Bone marrow aspirate smear · 250×250 · 40× objective, oil immersion.
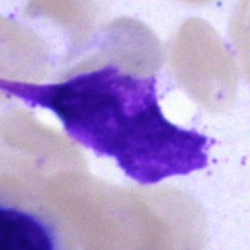

Q: What is shown here?
A: It is an artifact.